Brightfield, 40× oil-immersion objective. Bone marrow aspirate smear
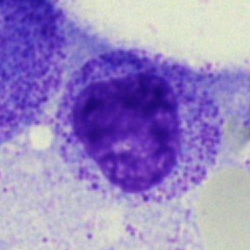Cell type — myelocyte.